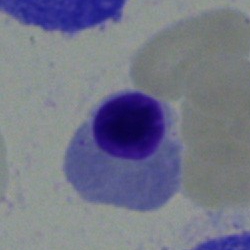
This is a nucleated red cell.